Bone marrow aspirate smear
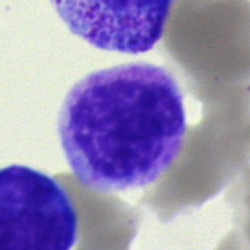
The classification is myelocyte.